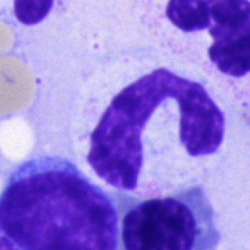Specimen: bone marrow aspirate smear.
Cell: band neutrophil.